Bone marrow aspirate smear
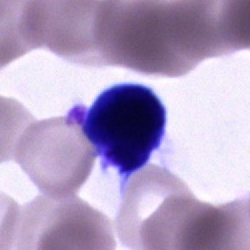

Showing an unidentifiable cell.